May-Grünwald-Giemsa stain. Bone marrow aspirate smear. Brightfield microscopy, 40× oil immersion: 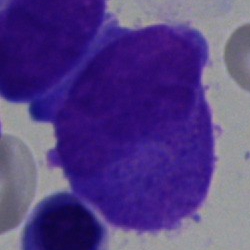Cell: blast.